Bone marrow aspirate smear — 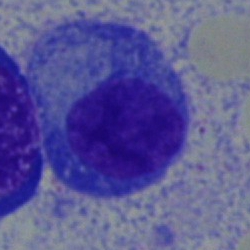Plasmacyte.